Bone marrow smear
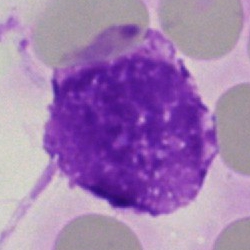

Showing an artefact.